MGG-stained · bone marrow smear: 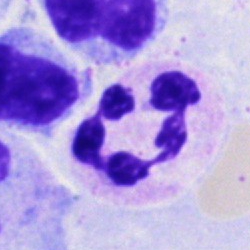

Classification = segmented neutrophil.